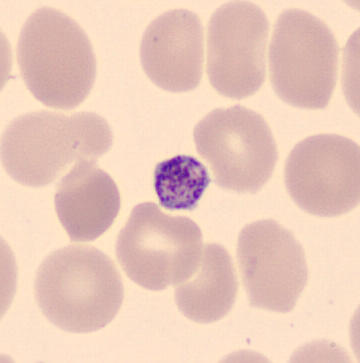

Q: What is this?
A: A platelet (thrombocyte).